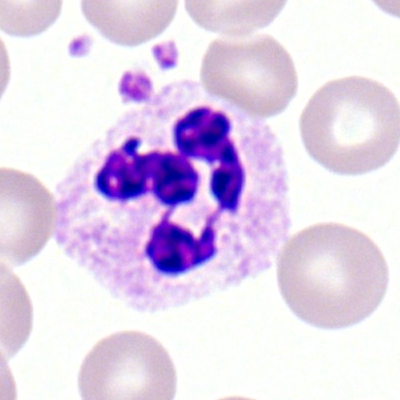
Cell type — neutrophil (segmented).